Bone marrow aspirate smear
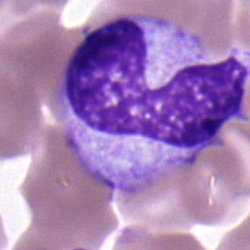
The cell type is neutrophil (band).